40× objective, oil immersion. Bone marrow smear. Cell of interest centered in the field.
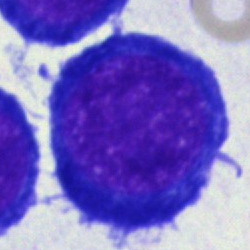The cell type is erythroblast.